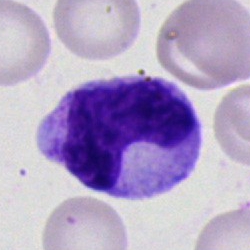Cell: band neutrophil.